Bone marrow aspirate smear · brightfield, 40× oil-immersion objective
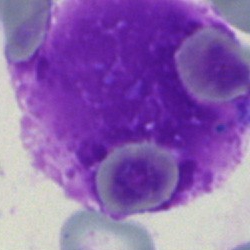Q: What is shown here?
A: It is an artefact.